250 by 250 pixels; brightfield, 40× oil-immersion objective; bone marrow smear.
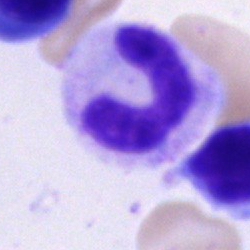 Showing a band neutrophil.